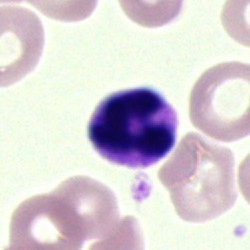 {"cell_type": "neutrophil (segmented)", "lineage": "myeloid"}